Cell of interest centered in the field · bone marrow smear — 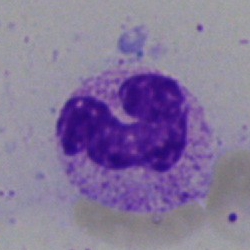Specimen: bone marrow smear.
Cell: neutrophil (segmented).